250×250 px. Bone marrow smear.
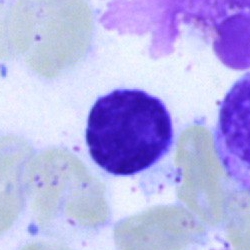
The morphological class is lymphocyte.